Image size 250×250 · bone marrow aspirate smear.
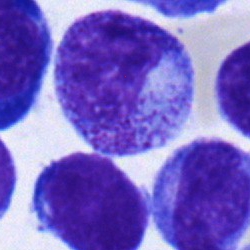 Specimen: bone marrow aspirate smear.
Cell: metamyelocyte.